Bone marrow smear — 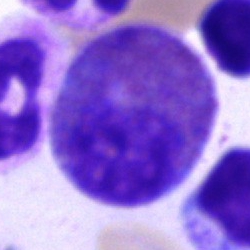An eosinophil.